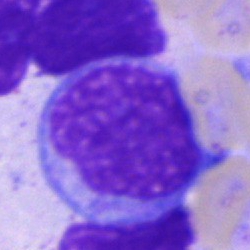
Q: What is the morphological classification of this cell?
A: Blast.